Brightfield, 40× oil-immersion objective; bone marrow smear: 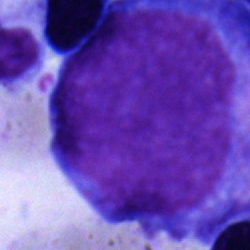

The cell shown is a pronormoblast.